Bone marrow smear:
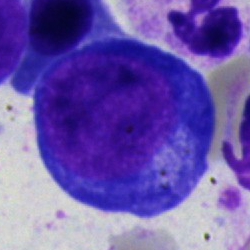
Morphology consistent with a normoblast.